Bone marrow aspirate smear:
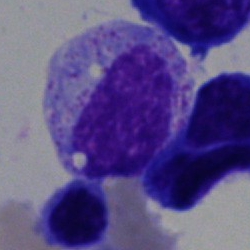

Q: What type of cell is this?
A: A myelocyte.